Bone marrow smear:
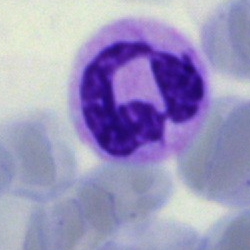

The morphological class is neutrophil (segmented).